Bone marrow smear: 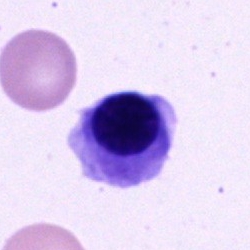Classification: nucleated red cell.